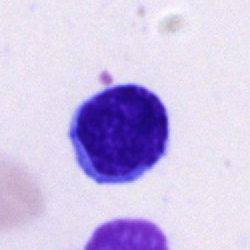
Cell — lymphocyte.